100× objective, oil immersion. Peripheral blood smear — 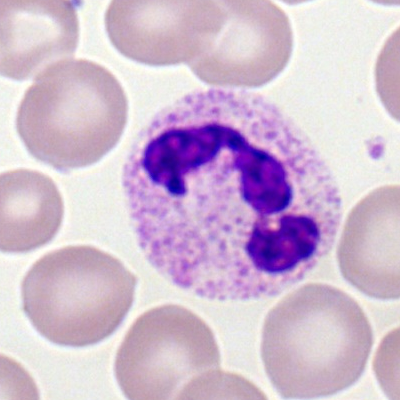

The cell is neutrophil (segmented).